Bone marrow smear
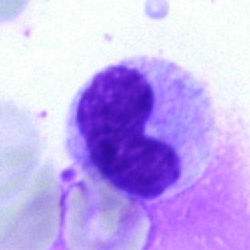

Morphological class: band neutrophil.